Bone marrow aspirate smear · image size 250×250 · May-Grünwald-Giemsa/Pappenheim stain:
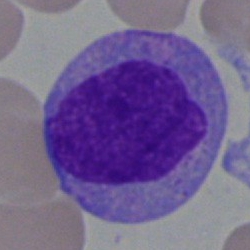

Q: What is the morphological classification of this cell?
A: A monocyte.